40× oil immersion. Bone marrow aspirate smear.
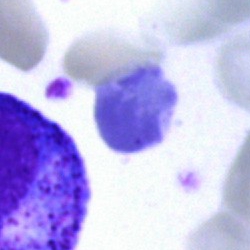
The morphological class is artifact.